Bone marrow smear · 40× objective, oil immersion · image size 250×250: 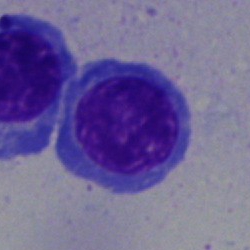

Specimen: bone marrow smear.
Cell type: normoblast.